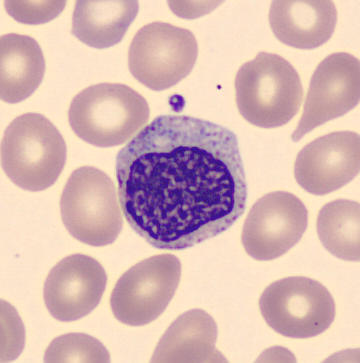A myelocyte.
Automated cell imaging (CellaVision DM96); image size 360×363; peripheral blood smear.